Bone marrow aspirate smear: 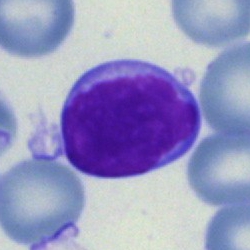
Classification = lymphocyte.